Bone marrow aspirate smear: 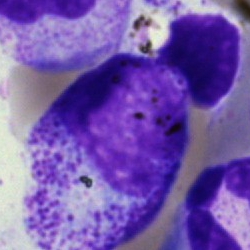

The cell is myelocyte.